Brightfield microscopy, 40× oil immersion · bone marrow aspirate smear · 250 by 250 pixels — 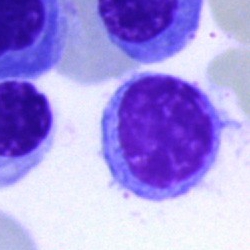

Q: What type of cell is this?
A: A lymphocyte.